Bone marrow smear
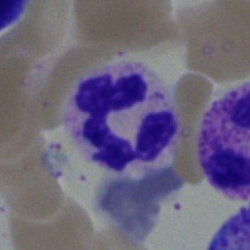 Q: Which cell type is shown here?
A: A polymorphonuclear neutrophil.